Single-cell crop · bone marrow smear — 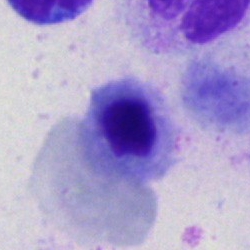Specimen: bone marrow aspirate smear.
Cell type: normoblast.